Bone marrow aspirate smear · 250 by 250 pixels: 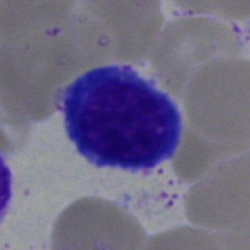 {"cell_type": "lymphocyte"}